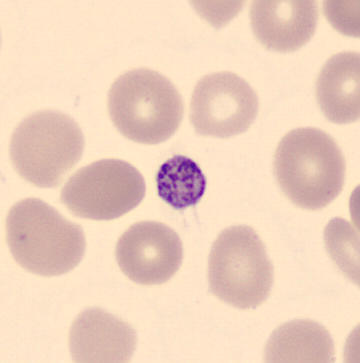

This is a platelet.